Bone marrow aspirate smear · 250 by 250 pixels — 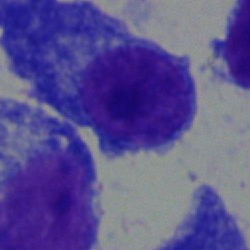 Classification: plasmacyte.